Bone marrow aspirate smear. Single-cell crop
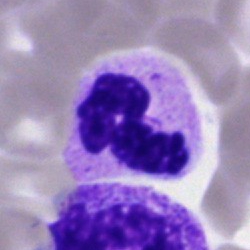

The classification is neutrophil (segmented).